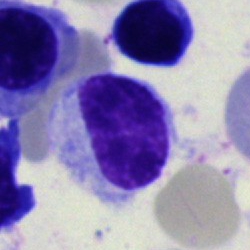
{"cell_type": "hairy cell"}